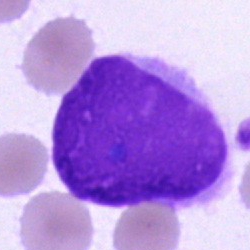 Morphology — artefact.